Brightfield, 40× oil-immersion objective · bone marrow aspirate smear: 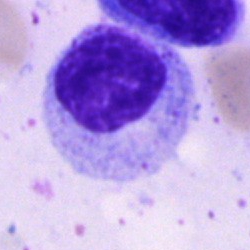
Q: Identify the cell.
A: A myelocyte.